Bone marrow smear:
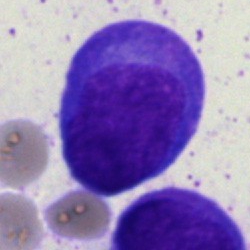 Q: What is shown here?
A: A blast cell.